Peripheral blood smear:
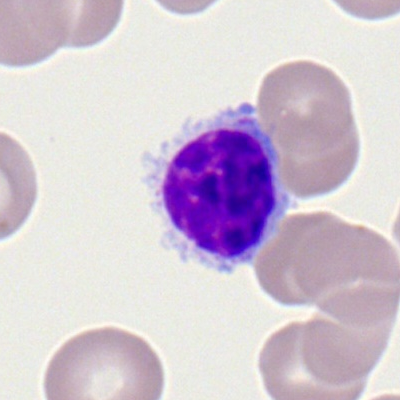The cell shown is a typical lymphocyte.